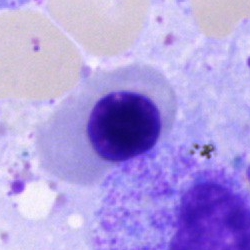Classification = nucleated red cell.